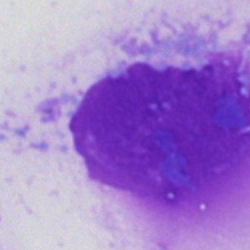

Q: What is shown here?
A: It is an artefact.